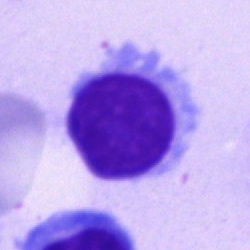Q: What type of cell is this?
A: A lymphocyte.